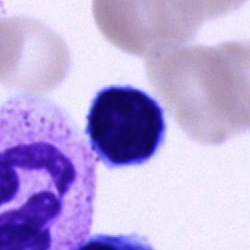

Q: What type of cell is this?
A: A lymphocyte.